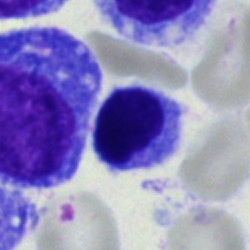 The cell type is lymphocyte.